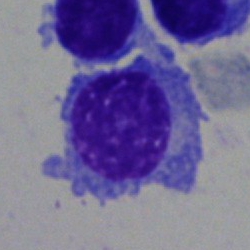
Classification = plasmacyte.